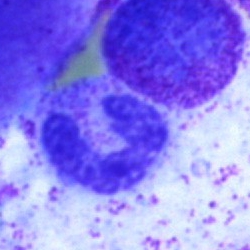A neutrophil (segmented).